Bone marrow smear: 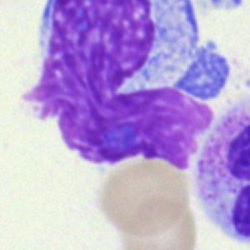
Q: What is shown here?
A: Artefact.